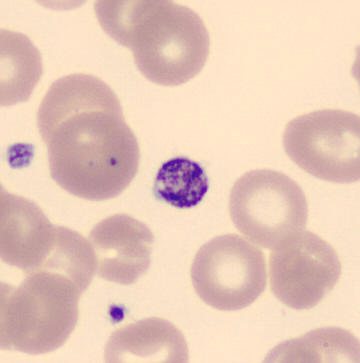

Peripheral blood film. Morphology consistent with a platelet.